Bone marrow aspirate smear: 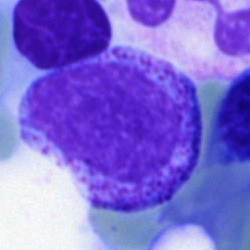
Myelocyte.